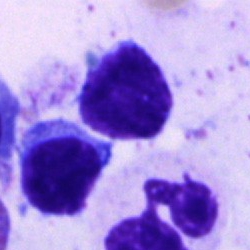 Specimen: bone marrow smear.
Cell type: lymphocyte.
Lineage: lymphoid.